Bone marrow smear: 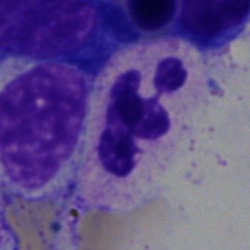Q: What is shown here?
A: A segmented neutrophil.